Bone marrow smear:
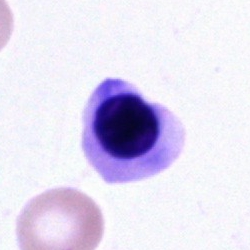 The cell shown is a normoblast.